May-Grünwald-Giemsa stain; bone marrow smear — 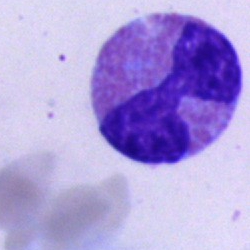
Cell — eosinophilic granulocyte.